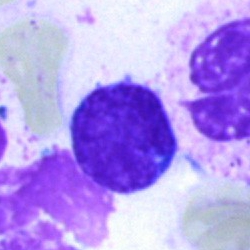 Specimen: bone marrow aspirate smear.
Cell: lymphocyte.